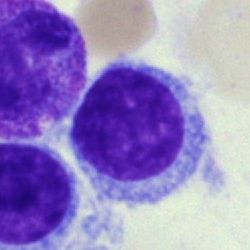

A hairy cell.